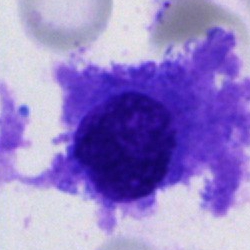 Morphology → plasmacyte.